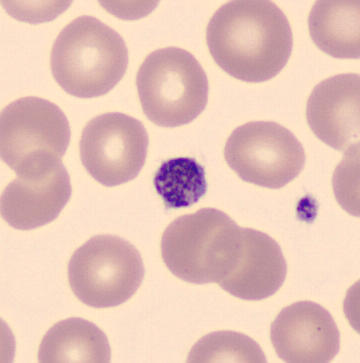Q: What is shown here?
A: A thrombocyte.

Preparation: Peripheral blood smear.